Bone marrow aspirate smear; cell of interest centered in the field — 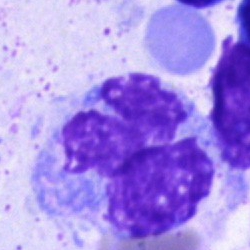 Classification = monocyte.